Bone marrow aspirate smear.
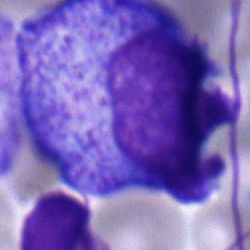A promyelocyte.